Bone marrow aspirate smear: 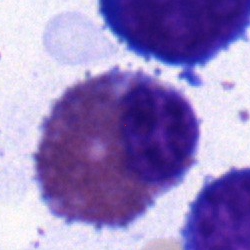
Morphology — eosinophil.